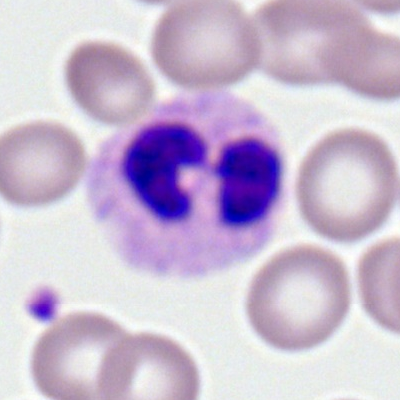 Peripheral blood smear showing a polymorphonuclear neutrophil.